Bone marrow smear; May-Grünwald-Giemsa stain: 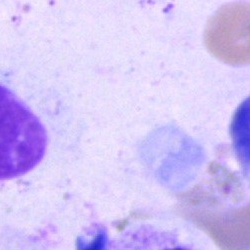 The cell shown is an artifact.